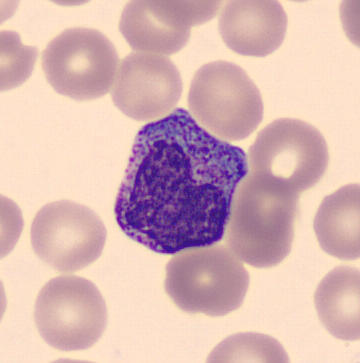 Preparation: Peripheral blood smear. This is a myelocyte.